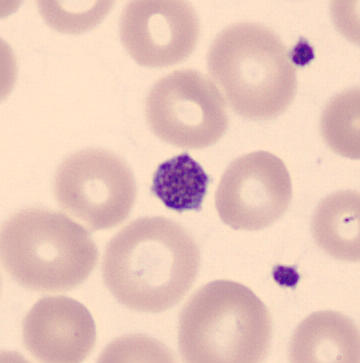
A platelet (thrombocyte).
Preparation: Peripheral blood film; imaged on a CellaVision DM96 analyser.